Bone marrow smear · 250×250 px · brightfield, 40× oil-immersion objective:
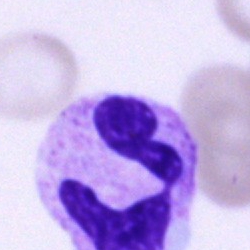Morphology → polymorphonuclear neutrophil.